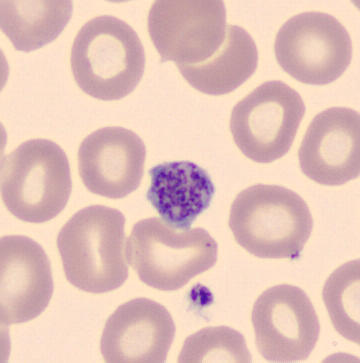
{"cell_type": "thrombocyte"}